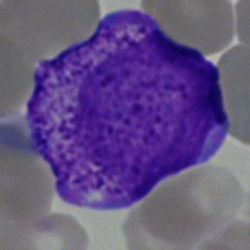

Morphology consistent with a blast.